Bone marrow aspirate smear. 250×250. Field centered on one cell
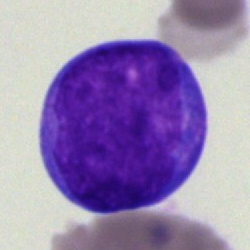

Q: Identify the cell.
A: It is a blast.